Cropped around one cell. Bone marrow aspirate smear — 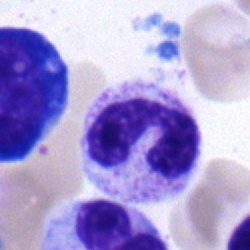 The cell type is neutrophil (band).